May-Grünwald-Giemsa stain. Bone marrow aspirate smear.
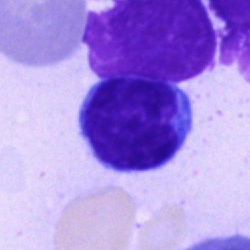

Morphology → lymphocyte.